Bone marrow smear — 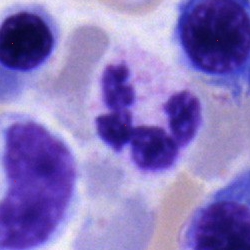
Q: What is shown here?
A: It is a segmented neutrophil.